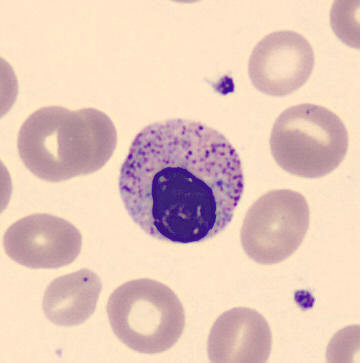

Q: Identify the cell.
A: This is a myelocyte. Preparation: May Grünwald-Giemsa stain. Peripheral blood smear.